250×250 px · bone marrow aspirate smear
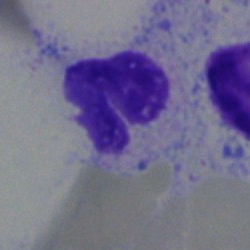Impression → neutrophil (segmented).